Bone marrow aspirate smear · MGG-stained: 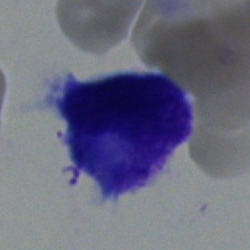
The classification is plasma cell.